Bone marrow smear: 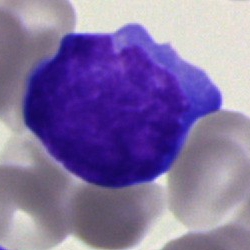
Classification — blast.